Bone marrow smear.
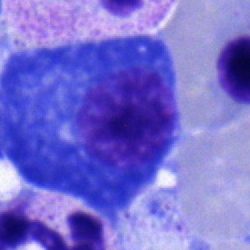 Impression → plasmacyte.